Bone marrow aspirate smear · MGG-stained · 250 by 250 pixels:
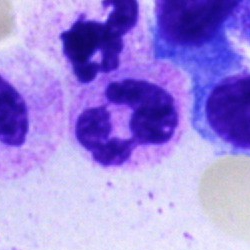 The cell type is neutrophil (segmented).